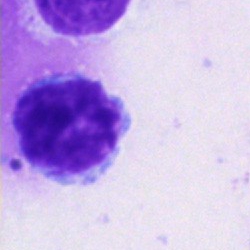

The cell shown is a lymphocyte.